Bone marrow aspirate smear — 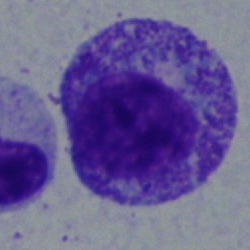
Q: What is shown here?
A: This is a myelocyte.